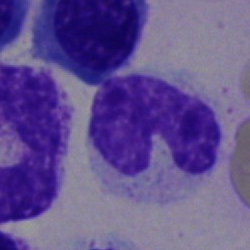 Showing a band neutrophil.